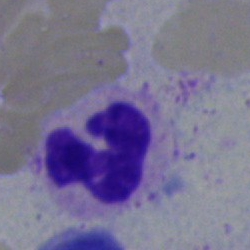 Cell at the center identified as a neutrophil (segmented).